Bone marrow smear
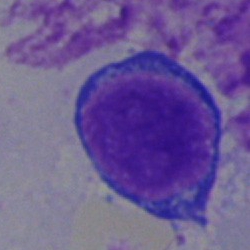Morphology consistent with a proerythroblast.